Bone marrow smear:
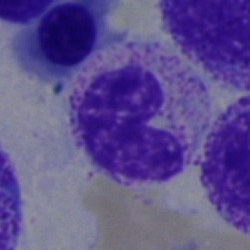Q: What is shown here?
A: Metamyelocyte.